Bone marrow smear · MGG-stained · 250 by 250 pixels: 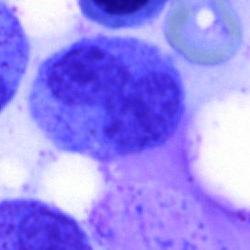 Cell type: band neutrophil.